40× objective, oil immersion; bone marrow aspirate smear:
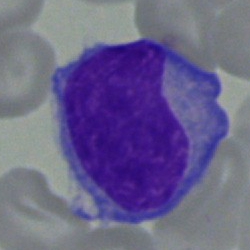

Morphological class = blast cell.